Bone marrow aspirate smear
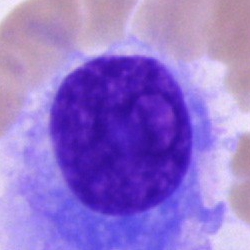

Morphology consistent with a plasmacyte.